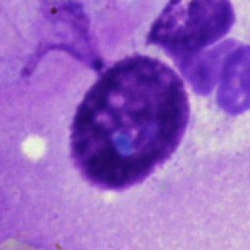
An artifact on a bone marrow smear.